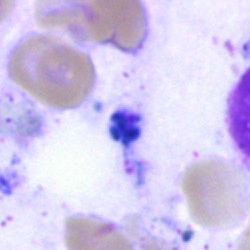 An artefact.